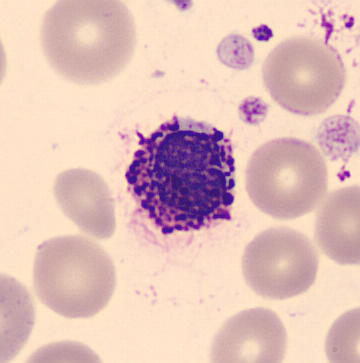 Acquisition: Peripheral blood smear.
Basophilic granulocyte.